40× objective, oil immersion · cropped around one cell · bone marrow aspirate smear — 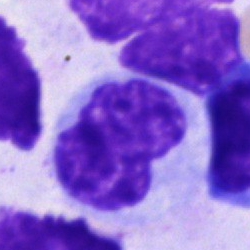 Q: What type of cell is this?
A: It is an unidentifiable cell.